Bone marrow aspirate smear. Single-cell crop — 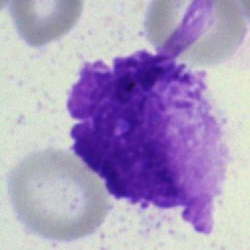
Morphology — artefact.